Single-cell crop; bone marrow smear — 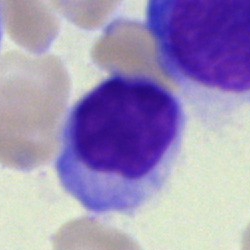

Morphology → lymphocyte.